Bone marrow aspirate smear: 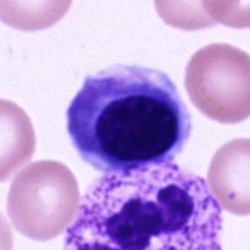
Cell type — erythroblast.